Bone marrow smear: 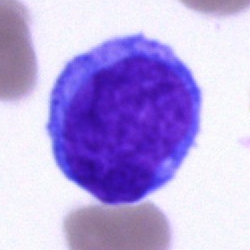Specimen: bone marrow smear.
Cell type: blast.